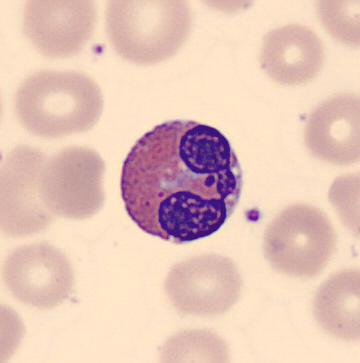Morphology → eosinophil. Image: CellaVision DM96 digital cell image. Peripheral blood film.